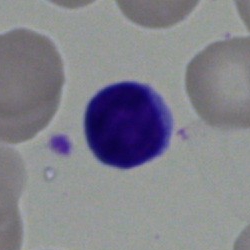Specimen: bone marrow aspirate smear.
Morphological class: lymphocyte.
Lineage: lymphoid.